Bone marrow smear: 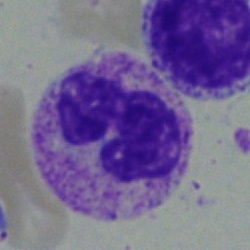
Morphology consistent with a band neutrophil.